Bone marrow smear
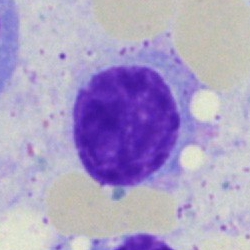{"cell_type": "lymphocyte", "lineage": "lymphoid"}